Bone marrow aspirate smear
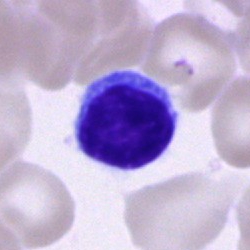 Morphology consistent with a lymphocyte.